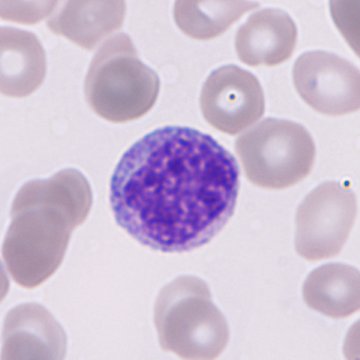

Morphology → immature granulocyte.